Peripheral blood smear: 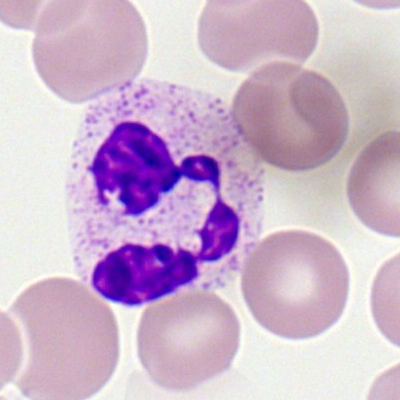Q: What is shown here?
A: It is a neutrophil (segmented).